Bone marrow smear · brightfield microscopy, 40× oil immersion:
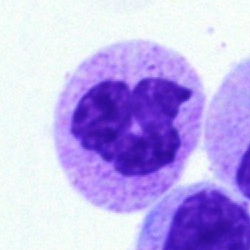Morphology consistent with a neutrophil (segmented).